Peripheral blood film: 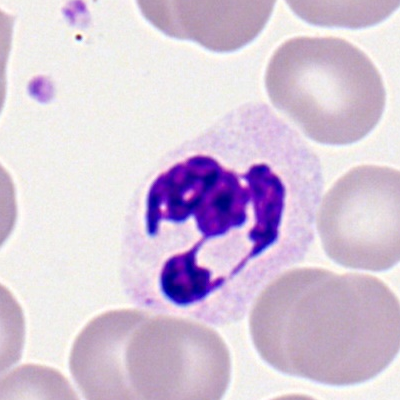Cell at the center identified as a polymorphonuclear neutrophil.